Cropped around one cell; peripheral blood film; Romanowsky stain.
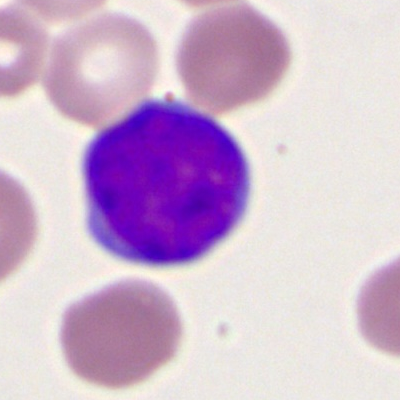 This is a myeloid blast.